Peripheral blood smear — 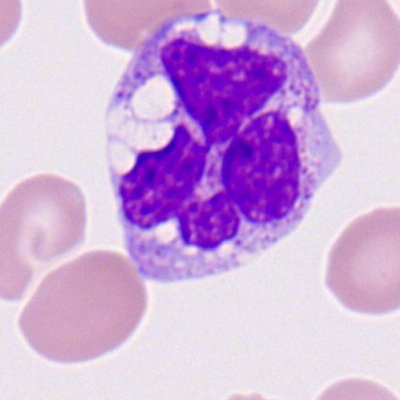 Q: What is shown here?
A: Monocyte.